Single-cell crop. Bone marrow aspirate smear — 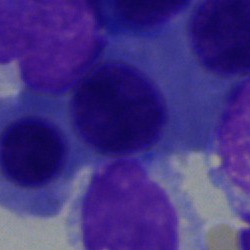

Cell at the center identified as a normoblast.